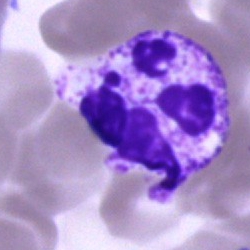Q: What cell is this?
A: This is a segmented neutrophil.